Bone marrow smear.
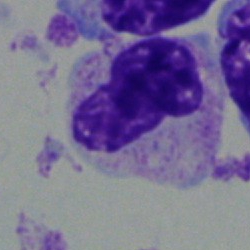Q: What is shown here?
A: Metamyelocyte.